Bone marrow aspirate smear.
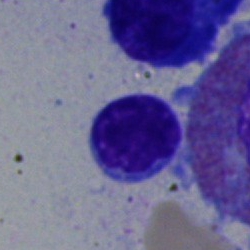

A lymphocyte.